Bone marrow smear — 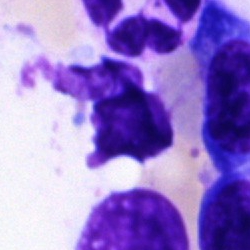Q: What is shown here?
A: It is an artifact.